Bone marrow smear
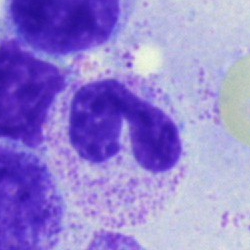 The cell shown is a polymorphonuclear neutrophil.